Bone marrow aspirate smear. May-Grünwald-Giemsa stain. Single-cell crop: 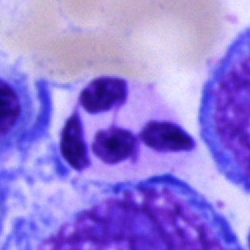Morphology → segmented neutrophil.